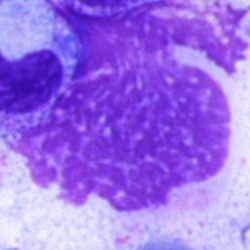
Bone marrow smear showing an artefact.